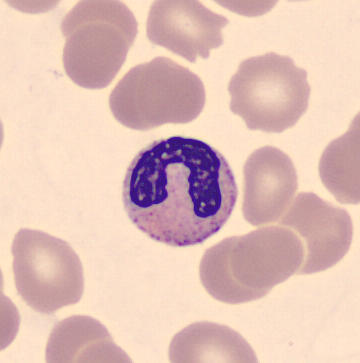 Specimen: peripheral blood smear.
Classification: band neutrophil.